Bone marrow smear. 40× oil immersion. May-Grünwald-Giemsa stain:
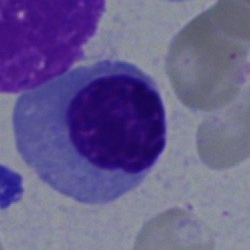 Q: What cell is this?
A: This is a nucleated red blood cell.